Bone marrow smear. Field centered on one cell. Pappenheim-stained: 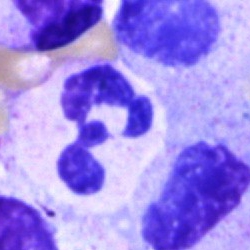
This is a segmented neutrophil.